Cell of interest centered in the field. Bone marrow smear — 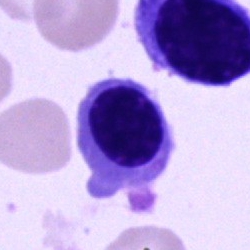

Cell type = erythroblast.